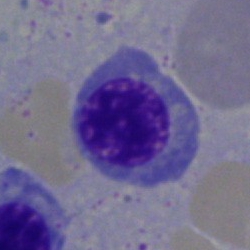Specimen: bone marrow aspirate smear.
Classification: erythroblast.
Lineage: erythroid.